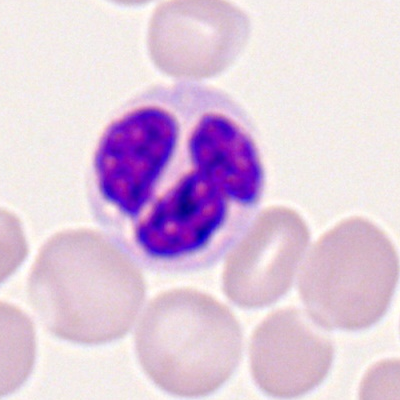{"cell_type": "polymorphonuclear neutrophil", "lineage": "myeloid"}